Bone marrow smear:
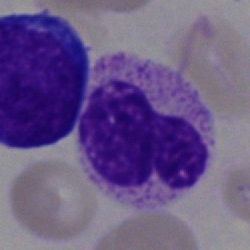
A polymorphonuclear neutrophil.